Bone marrow aspirate smear · 250 by 250 pixels · brightfield, 40× oil-immersion objective — 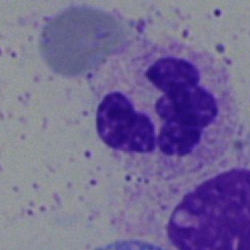
Cell type: neutrophil (segmented).